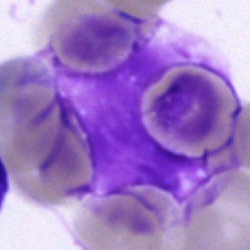
Artefact.